Cropped around one cell · MGG stain · peripheral blood film — 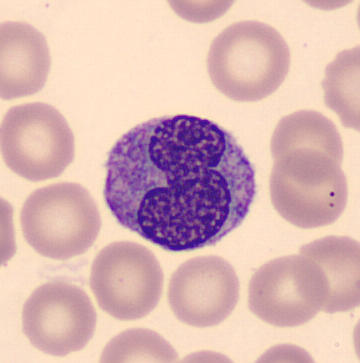 Specimen: peripheral blood smear.
Classification: monocyte.
Lineage: myeloid.